Bone marrow smear · brightfield, 40× oil-immersion objective:
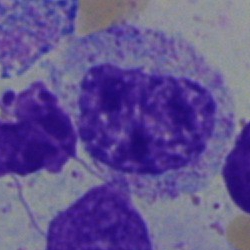

The cell is myelocyte.